Bone marrow smear.
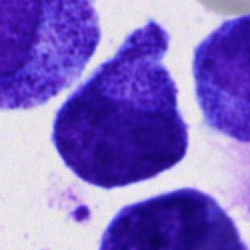Specimen: bone marrow aspirate smear.
Classification: progranulocyte.
Lineage: myeloid.